Bone marrow aspirate smear. May-Grünwald-Giemsa stain
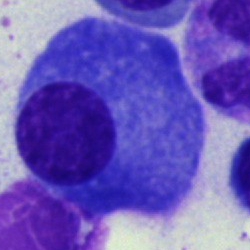
Cell type: plasmacyte.